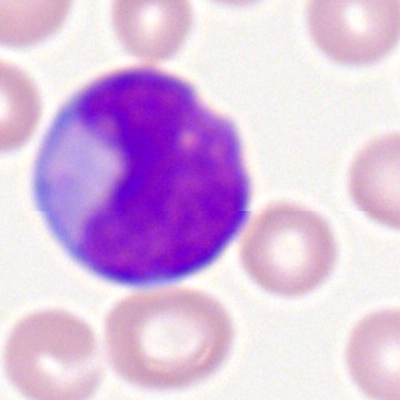 Morphology → myeloid blast.